250×250; bone marrow smear — 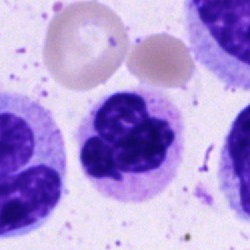Q: Identify the cell.
A: A neutrophil (segmented).